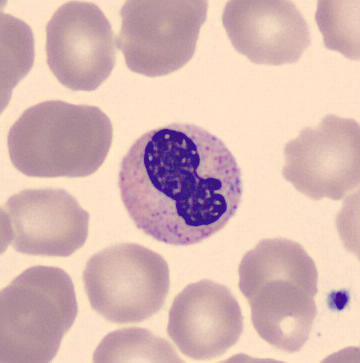 Preparation: Single-cell crop; peripheral blood film; CellaVision DM96 digital cell image. Neutrophil (band).